Bone marrow aspirate smear. Single-cell crop — 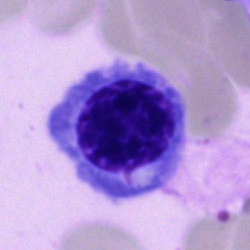 Specimen: bone marrow aspirate smear.
Cell: nucleated red cell.